250 by 250 pixels · bone marrow smear
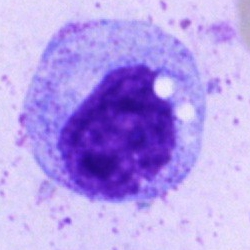
Q: What is shown here?
A: This is a progranulocyte.